Peripheral blood film · 360 by 363 pixels: 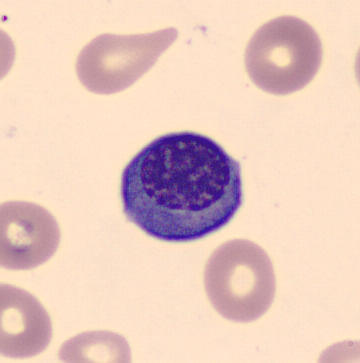

Q: Which cell type is shown here?
A: A nucleated red blood cell.